Image size 250×250; bone marrow aspirate smear; brightfield, 40× oil-immersion objective — 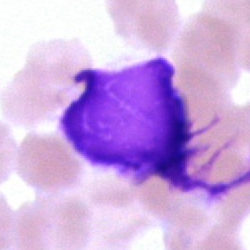
Classification = artifact.